Bone marrow smear — 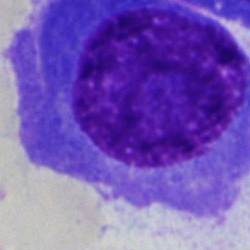 This is a plasmacyte.